Bone marrow aspirate smear.
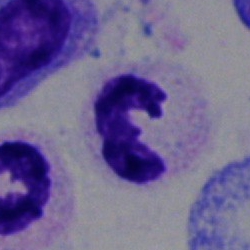Q: Which cell type is shown here?
A: A polymorphonuclear neutrophil.